MGG-stained · bone marrow smear:
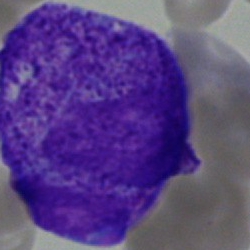
The cell is blast.